40× objective, oil immersion · bone marrow smear.
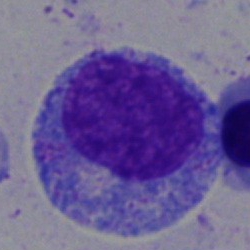
Q: What cell is this?
A: This is a myelocyte.